Bone marrow aspirate smear
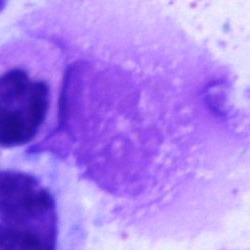The cell type is artefact.